Bone marrow aspirate smear — 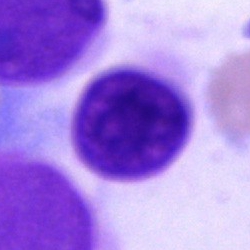
Morphological class = unidentifiable cell.